M8 digital microscope (Precipoint), 100× oil immersion. Peripheral blood film: 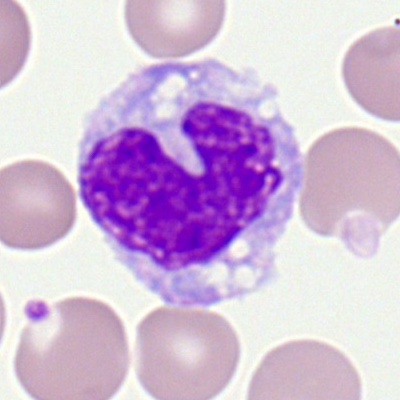

Cell — monocyte.